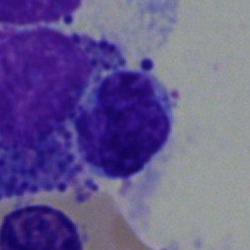 Q: Which cell type is shown here?
A: It is a lymphocyte.